Bone marrow aspirate smear
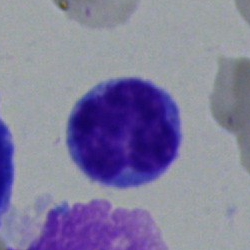 The cell shown is a lymphocyte.